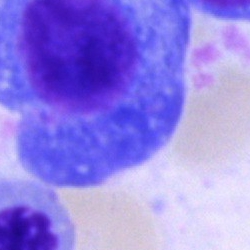 Specimen: bone marrow aspirate smear.
Classification: plasmacyte.